Bone marrow smear:
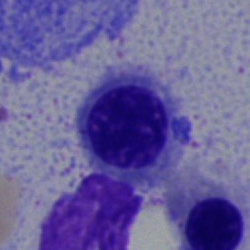

A normoblast.